Bone marrow smear — 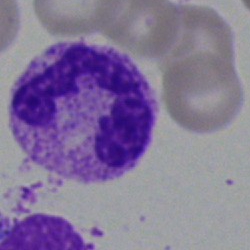Cell at the center identified as a segmented neutrophil.